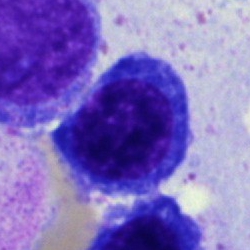 The cell type is erythroblast.